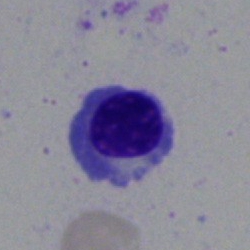

{"cell_type": "erythroblast", "lineage": "erythroid"}